May-Grünwald-Giemsa/Pappenheim stain. Bone marrow smear — 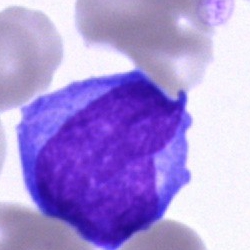 Morphological class — blast.